Bone marrow smear:
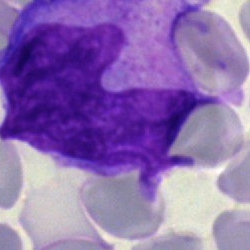

The classification is monocyte.